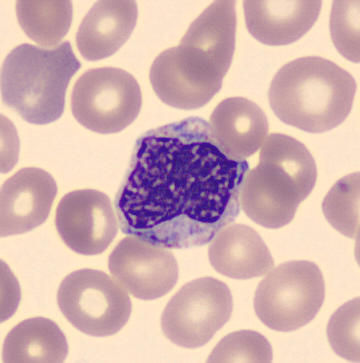

Peripheral blood smear.
Classification: metamyelocyte.